MGG-stained · bone marrow aspirate smear · 250 by 250 pixels
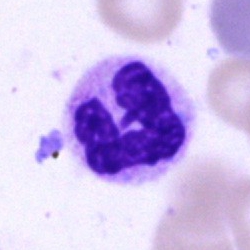 The cell shown is a polymorphonuclear neutrophil.